250×250. Bone marrow aspirate smear
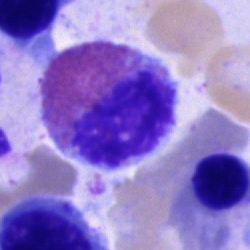

An eosinophilic granulocyte.